Bone marrow smear; MGG-stained.
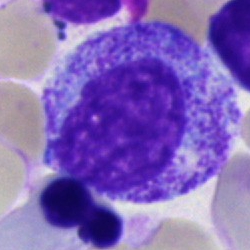 This is a myelocyte.